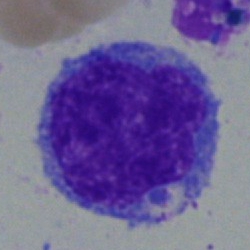

Impression — blast.